250×250 px. Bone marrow aspirate smear. MGG-stained.
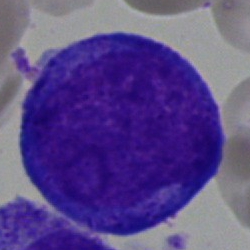A pronormoblast.